Bone marrow aspirate smear
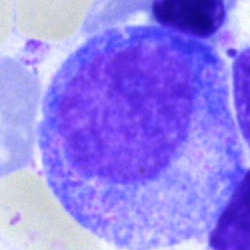Morphology → progranulocyte.